Bone marrow smear
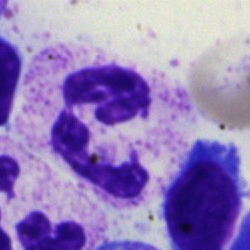 Q: What cell is this?
A: This is a polymorphonuclear neutrophil.